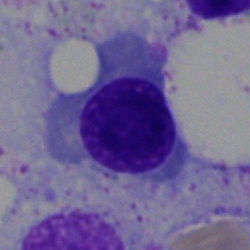 Morphological class: normoblast.